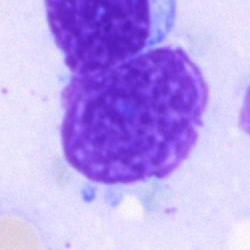

Artifact.